Bone marrow smear: 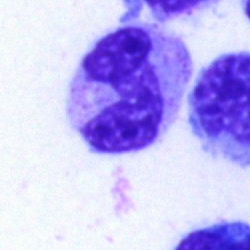Classification: band neutrophil.